250×250; bone marrow aspirate smear:
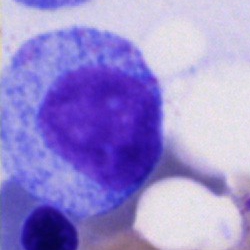Cell — promyelocyte.